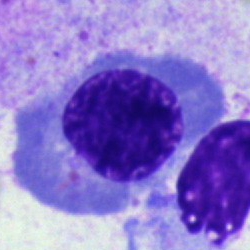 Specimen: bone marrow aspirate smear.
Morphological class: erythroblast.
Lineage: erythroid.